Bone marrow smear. 250 by 250 pixels: 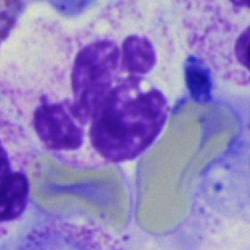 Impression → segmented neutrophil.